Bone marrow smear. Single-cell crop. 250×250
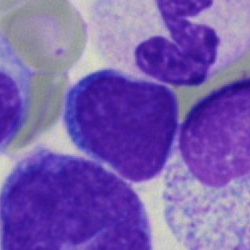

Specimen: bone marrow aspirate smear.
Classification: lymphocyte.
Lineage: lymphoid.